40× objective, oil immersion · bone marrow smear.
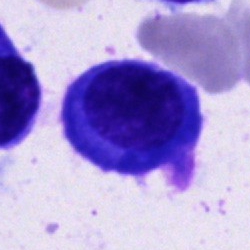
Classification = plasmacyte.